MGG-stained; bone marrow smear: 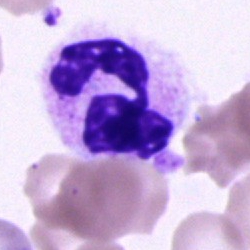
Neutrophil (segmented).